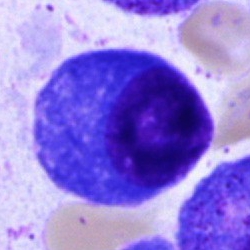Impression — plasmacyte.